400×400 px · brightfield, 100× oil-immersion objective · peripheral blood smear
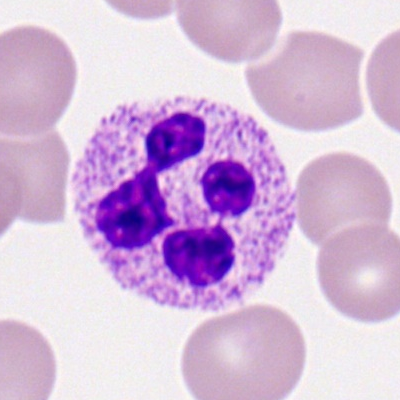Specimen: peripheral blood smear.
Classification: segmented neutrophil.
Lineage: myeloid.